Bone marrow aspirate smear: 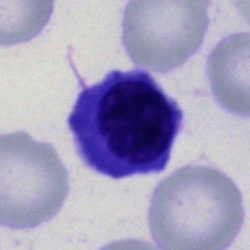
Specimen: bone marrow aspirate smear.
Classification: normoblast.